M8 digital microscope (Precipoint), 100× oil immersion · peripheral blood film — 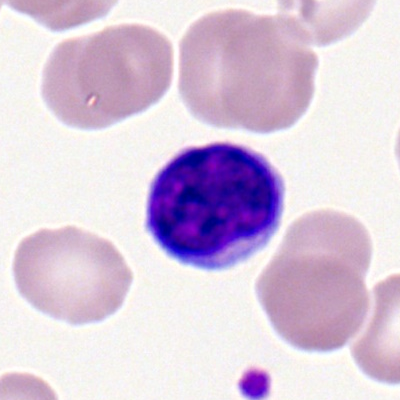Impression — lymphocyte.